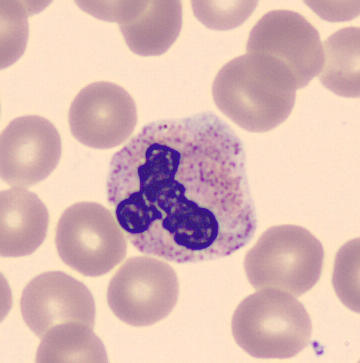 Preparation: Peripheral blood film; CellaVision DM96 digital cell image; single-cell crop.

This is a neutrophil (segmented).